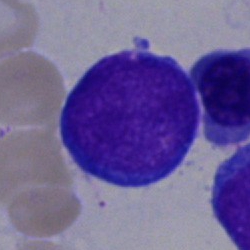
Q: Identify the cell.
A: It is a blast.